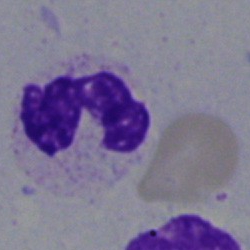

Morphology consistent with a segmented neutrophil.